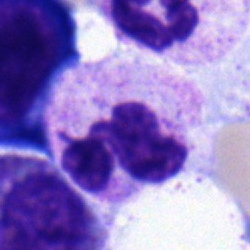
Morphology consistent with a segmented neutrophil.